Bone marrow smear
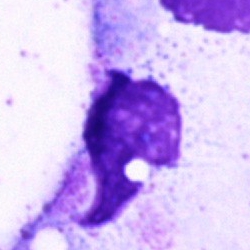 The cell shown is an artefact.